Bone marrow smear — 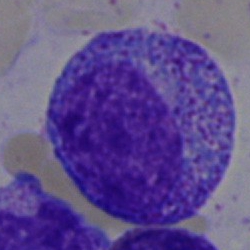 Impression — progranulocyte.